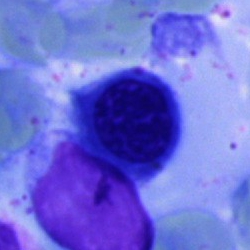
This is a nucleated red blood cell.